Peripheral blood film. Romanowsky stain:
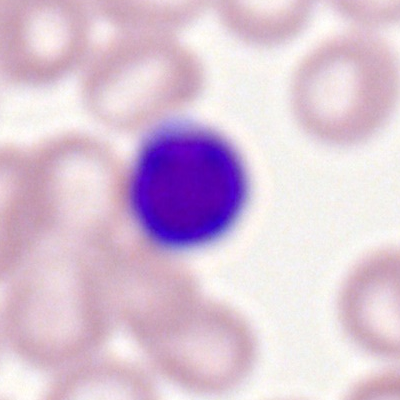 Cell = typical lymphocyte.